Image size 250×250 · bone marrow aspirate smear.
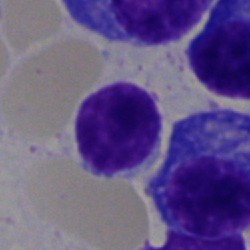
Impression → lymphocyte.